Bone marrow aspirate smear · image size 250×250 · field centered on one cell.
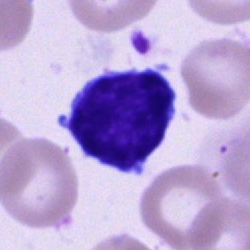Specimen: bone marrow aspirate smear.
Classification: lymphocyte.